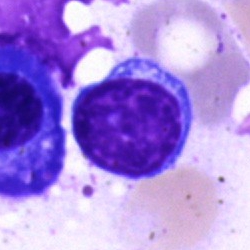 Specimen: bone marrow smear.
Classification: lymphocyte.
Lineage: lymphoid.